May-Grünwald-Giemsa/Pappenheim stain; brightfield microscopy, 40× oil immersion; bone marrow aspirate smear: 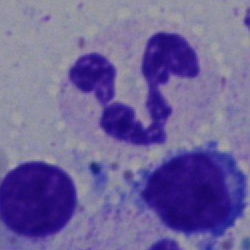 Q: What is the morphological classification of this cell?
A: Segmented neutrophil.